Image size 400×400; peripheral blood smear; Romanowsky-type stain — 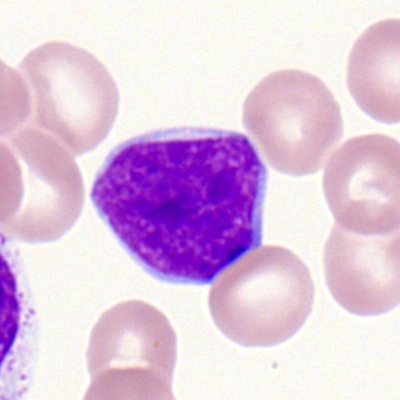Classification = myeloblast.